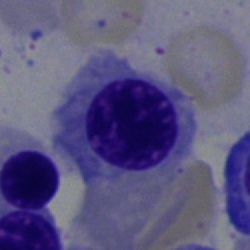 The classification is normoblast.